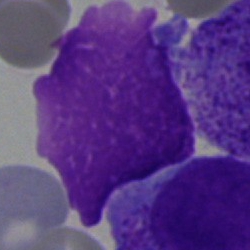Q: What is shown here?
A: This is an artifact.